Bone marrow aspirate smear; cell of interest centered in the field; 40× oil immersion
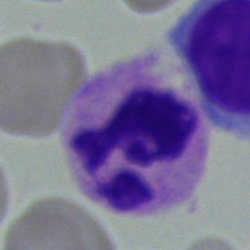
Morphology — neutrophil (segmented).